Field centered on one cell. Bone marrow smear: 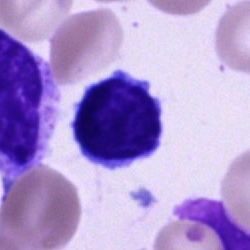

Morphology consistent with a lymphocyte.